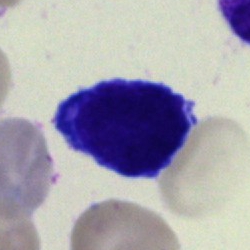{"cell_type": "lymphocyte", "lineage": "lymphoid"}